Bone marrow aspirate smear — 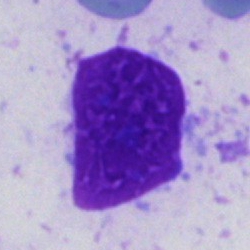Impression → artifact.